Peripheral blood film. 100× oil immersion, 14.14 px/µm. Romanowsky-type stain:
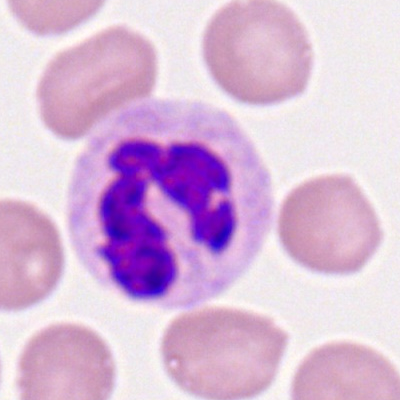 The cell shown is a neutrophil (segmented).